Bone marrow aspirate smear. MGG-stained
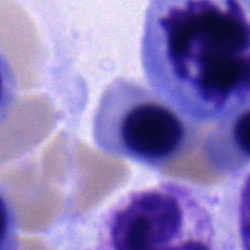 Cell at the center identified as a normoblast.